Bone marrow smear · field centered on one cell.
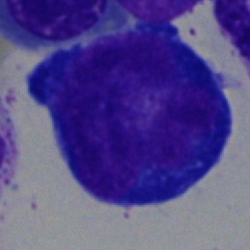A blast cell.